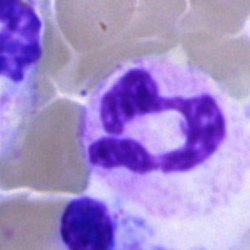

Q: What type of cell is this?
A: A neutrophil (segmented).